Single-cell crop. Bone marrow smear:
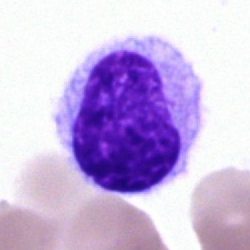 Morphology consistent with a hairy cell.